Bone marrow smear — 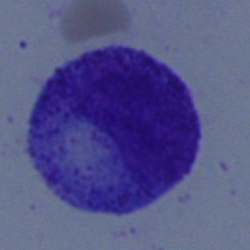

The cell is promyelocyte.